Bone marrow aspirate smear; May-Grünwald-Giemsa stain
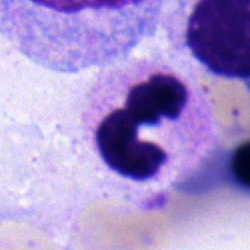 {"cell_type": "polymorphonuclear neutrophil", "lineage": "myeloid"}